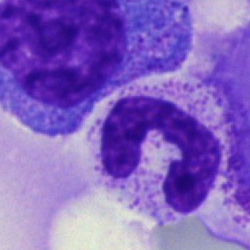
Classification = band neutrophil.